Bone marrow smear
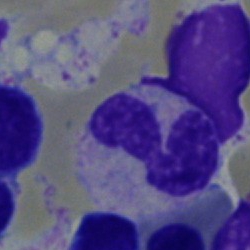 Q: What cell is this?
A: Band-form neutrophil.